Peripheral blood smear; M8 digital microscope (Precipoint), 100× oil immersion.
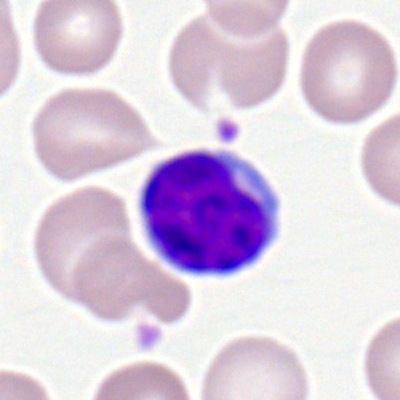

Q: What cell is this?
A: Typical lymphocyte.